Bone marrow smear — 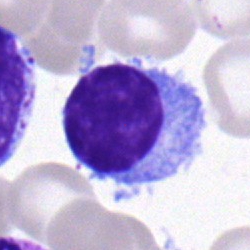
This is a lymphocyte.